Field centered on one cell; bone marrow aspirate smear: 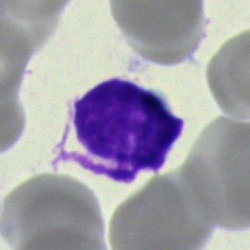Q: What is shown here?
A: Artifact.